Bone marrow smear · 250×250.
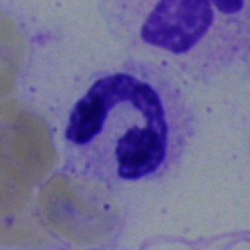 The cell shown is a neutrophil (band).